Bone marrow smear: 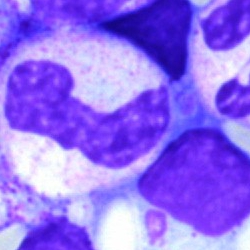
Specimen: bone marrow smear.
Classification: neutrophil (band).
Lineage: myeloid.